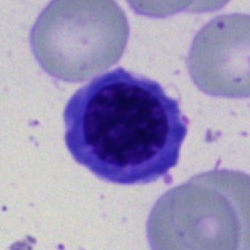Nucleated red blood cell.